Bone marrow aspirate smear · Pappenheim-stained.
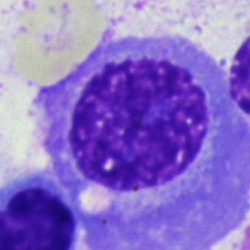Morphology consistent with a plasma cell.